MGG-stained · bone marrow aspirate smear · 250×250 px: 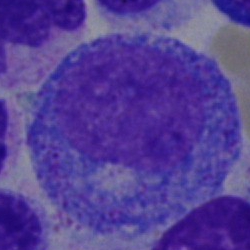 Morphological class — progranulocyte.